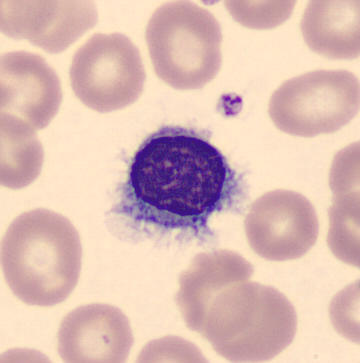The cell shown is a lymphocyte.
Imaged on a CellaVision DM96 analyser. Peripheral blood smear.